Bone marrow smear; brightfield, 40× oil-immersion objective.
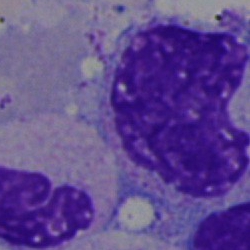

Classification — artefact.